Brightfield, 40× oil-immersion objective; bone marrow aspirate smear; single-cell crop:
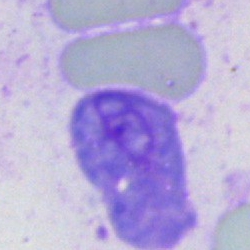 Cell at the center identified as an artefact.